Bone marrow aspirate smear; 40× objective, oil immersion — 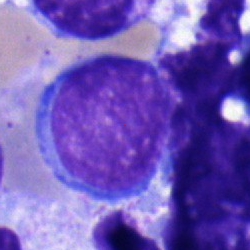 Classification: blast.